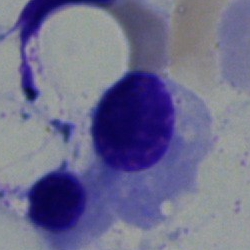
Single-cell crop from a bone marrow smear: nucleated red cell.